Pappenheim-stained · bone marrow aspirate smear — 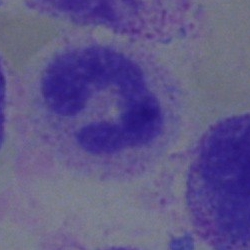{"cell_type": "neutrophil (segmented)"}